Peripheral blood film
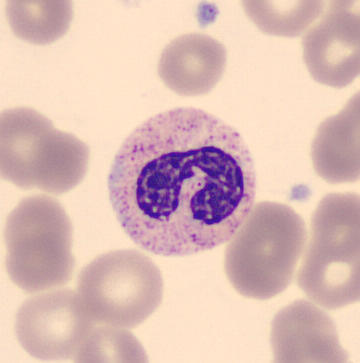
The classification is band-form neutrophil.